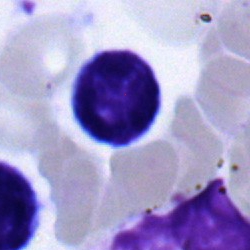Morphological class = lymphocyte.